Bone marrow smear · cell of interest centered in the field · Pappenheim-stained:
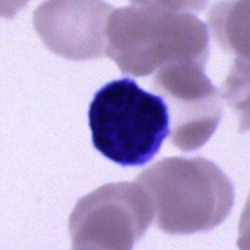

Cell at the center identified as a lymphocyte.